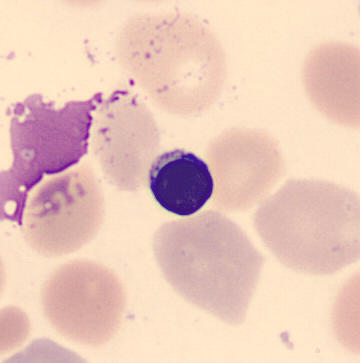
The classification is nucleated red cell. Peripheral blood smear. MGG stain.